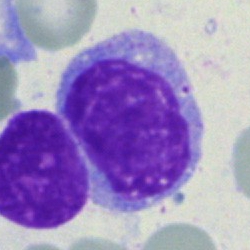
Cell at the center identified as a blast.